Bone marrow smear: 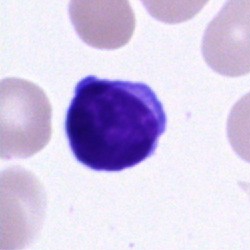

Q: Which cell type is shown here?
A: This is a lymphocyte.